Bone marrow smear. Field centered on one cell — 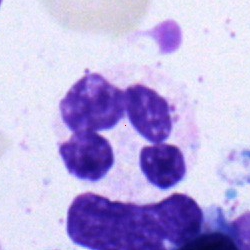 {"cell_type": "segmented neutrophil", "lineage": "myeloid"}